Bone marrow smear: 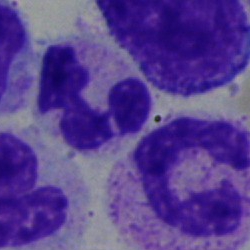

Classification = neutrophil (segmented).